Bone marrow aspirate smear.
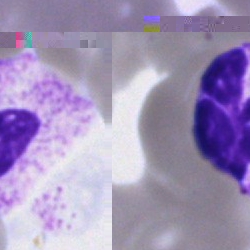A segmented neutrophil.